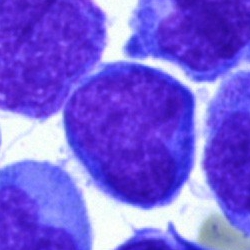Cell at the center identified as a blast.